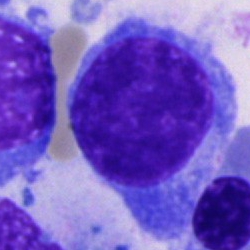Classification: plasma cell.